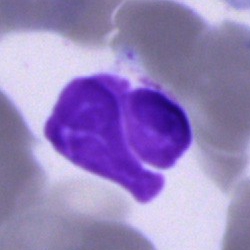 Morphology consistent with an artefact.